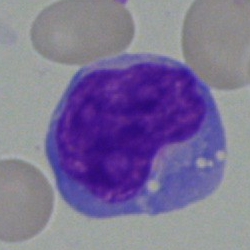

Morphology → lymphocyte.